Bone marrow aspirate smear: 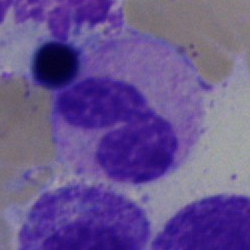Morphology → neutrophil (segmented).